Bone marrow aspirate smear — 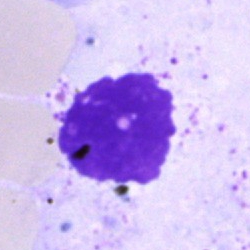 Morphology consistent with an artefact.